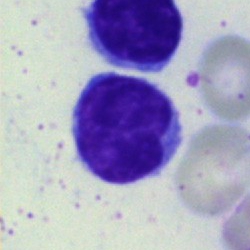

Morphological class = lymphocyte.